Bone marrow smear: 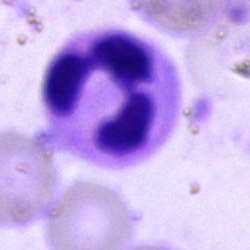The cell is neutrophil (segmented).